Bone marrow aspirate smear
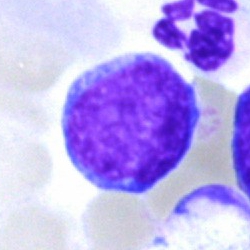Impression → blast cell.